Bone marrow aspirate smear — 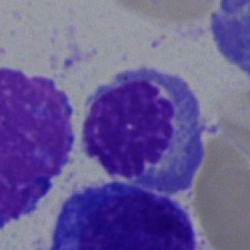

Morphology — normoblast.